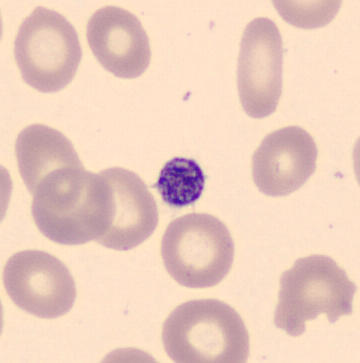
Morphology consistent with a platelet (thrombocyte).